Brightfield microscopy, 40× oil immersion · bone marrow aspirate smear · May-Grünwald-Giemsa/Pappenheim stain: 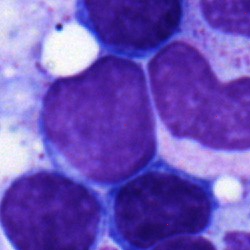Classification — lymphocyte.